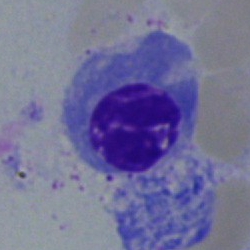 A normoblast.